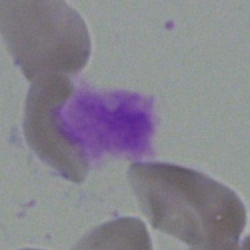

Single-cell crop from a bone marrow smear: artifact.